Peripheral blood film. 400 by 400 pixels.
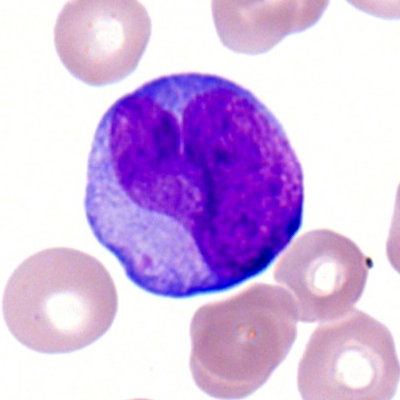 Morphological class = myeloid blast.